Image size 400×400; peripheral blood film; M8 digital microscope (Precipoint), 100× oil immersion:
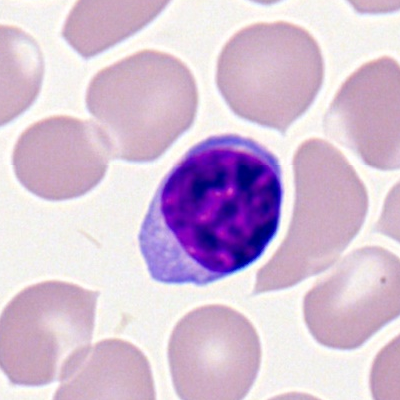

Q: Which cell type is shown here?
A: This is a typical lymphocyte.